Bone marrow smear:
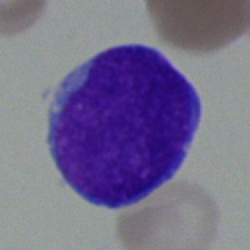Morphology consistent with a blast cell.